Bone marrow aspirate smear
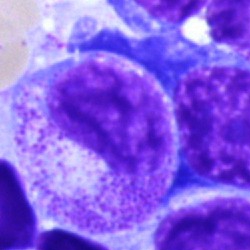
Q: Identify the cell.
A: A metamyelocyte.